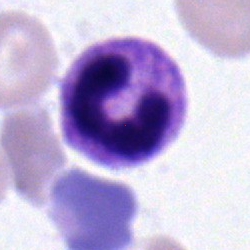The classification is stab cell.